May-Grünwald-Giemsa stain. Bone marrow smear
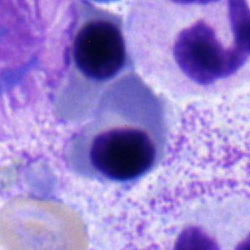 {"cell_type": "erythroblast"}